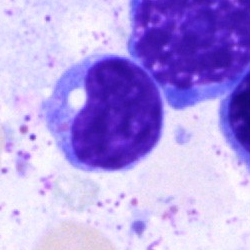 Lymphocyte.